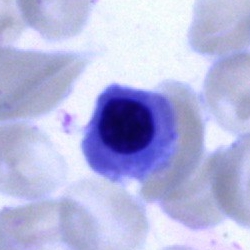Classification = normoblast.